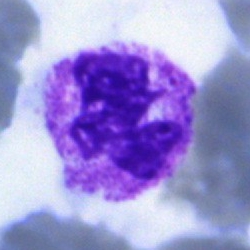Q: What is shown here?
A: It is a neutrophil (segmented).